250 by 250 pixels; brightfield microscopy, 40× oil immersion; bone marrow smear
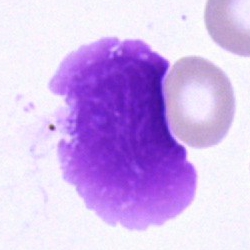

Showing an artefact.